Bone marrow aspirate smear. Brightfield microscopy, 40× oil immersion. 250×250 — 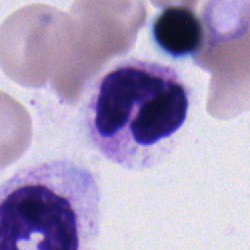Q: What type of cell is this?
A: This is a band neutrophil.